Bone marrow smear
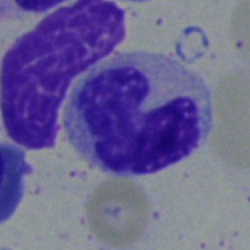

Morphology → monocyte.